250 by 250 pixels · bone marrow smear — 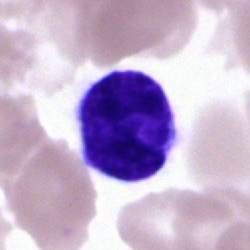

Lymphocyte.